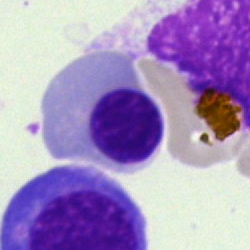

Morphology consistent with an erythroblast.